Bone marrow aspirate smear — 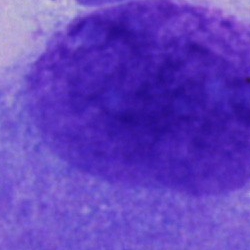 Q: What is shown here?
A: This is an artifact.